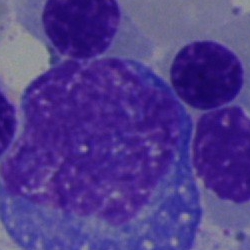 This is a monocyte.